Brightfield, 40× oil-immersion objective. 250 by 250 pixels. Bone marrow aspirate smear — 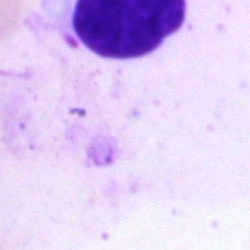Q: What is shown here?
A: An artifact.